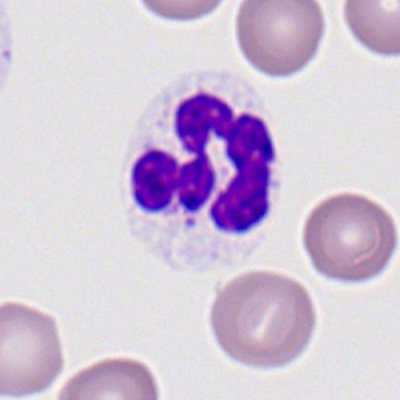
The classification is neutrophil (segmented).